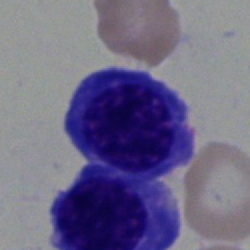Showing a normoblast.